Bone marrow aspirate smear.
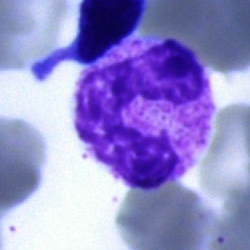Specimen: bone marrow aspirate smear.
Morphological class: band neutrophil.
Lineage: myeloid.